Bone marrow smear; 40× objective, oil immersion:
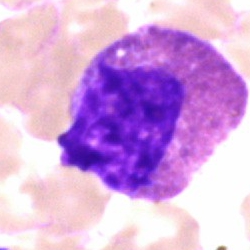
An eosinophilic granulocyte.